Brightfield, 40× oil-immersion objective; bone marrow smear; field centered on one cell: 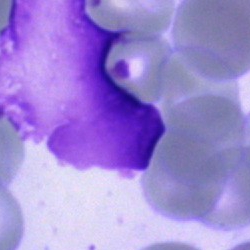 Classification = artifact.